Bone marrow aspirate smear. 40× oil immersion — 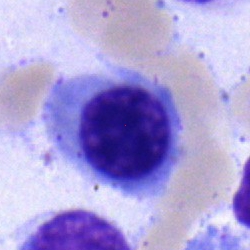 This is a nucleated red blood cell.